Bone marrow aspirate smear:
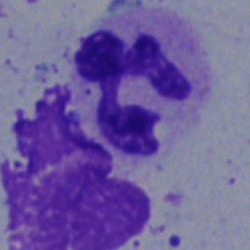 Q: Identify the cell.
A: A polymorphonuclear neutrophil.